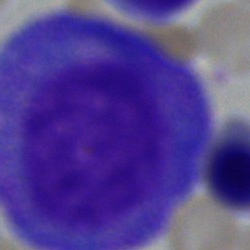

The cell type is progranulocyte.